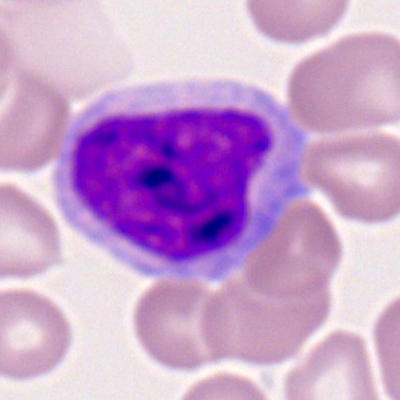This is a monocyte.